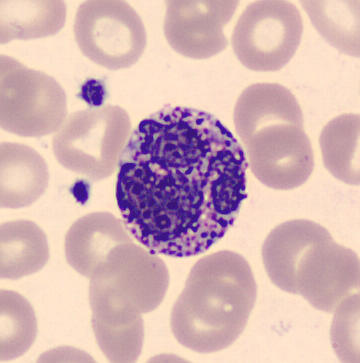 Cell at the center identified as a basophilic granulocyte.
Image: 360 by 363 pixels. Peripheral blood smear. Cell of interest centered in the field.